Bone marrow aspirate smear
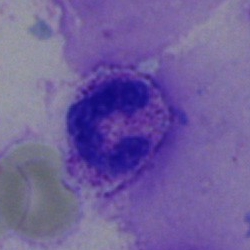Morphology consistent with a polymorphonuclear neutrophil.